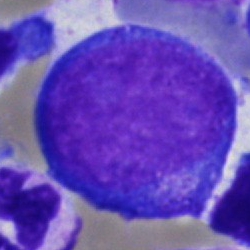
Q: What is shown here?
A: It is a pronormoblast.